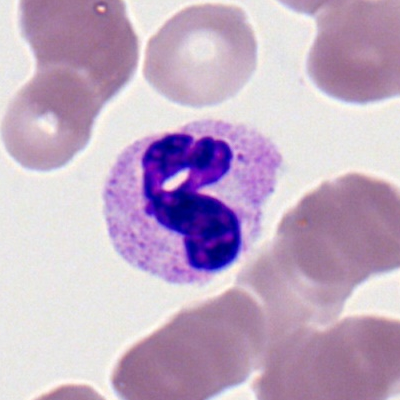 Neutrophil (segmented).